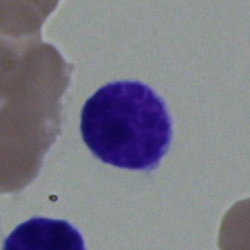 Q: What is shown here?
A: A lymphocyte.